Bone marrow smear — 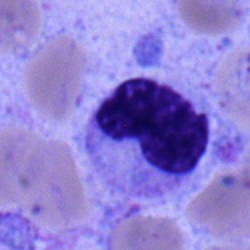Morphology consistent with a metamyelocyte.